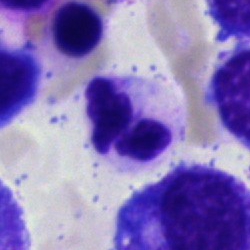Polymorphonuclear neutrophil.